Cropped around one cell; bone marrow aspirate smear:
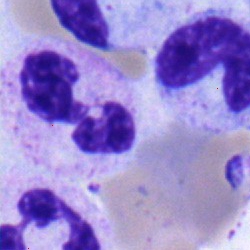 Morphological class — polymorphonuclear neutrophil.